40× objective, oil immersion · bone marrow aspirate smear
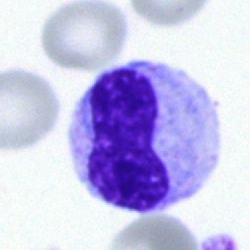

Specimen: bone marrow smear.
Cell: stab cell.